Bone marrow smear — 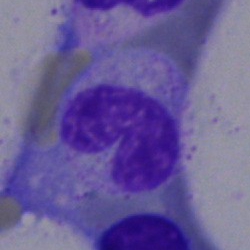Morphology → neutrophil (band).